Bone marrow aspirate smear
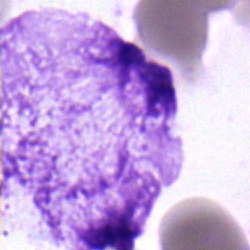 Q: Identify the cell.
A: This is a blast cell.